40× oil immersion. 250 by 250 pixels. Bone marrow smear.
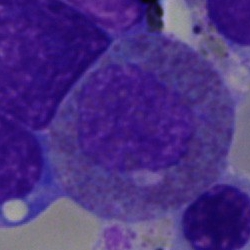
An eosinophilic granulocyte.